Bone marrow aspirate smear:
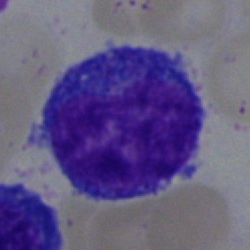

Cell at the center identified as a progranulocyte.